Bone marrow smear.
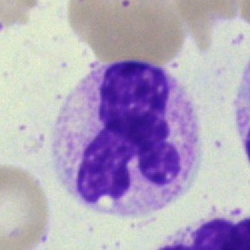

Morphology consistent with a polymorphonuclear neutrophil.